Peripheral blood film; 100× objective, oil immersion: 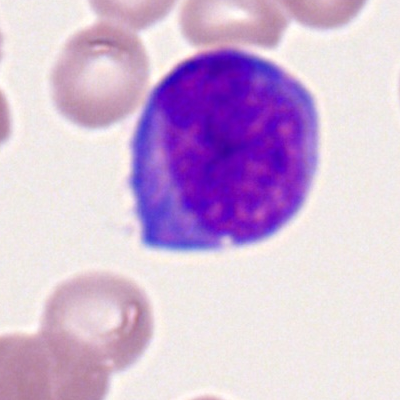Morphology consistent with a myeloblast.